Bone marrow aspirate smear; 250×250: 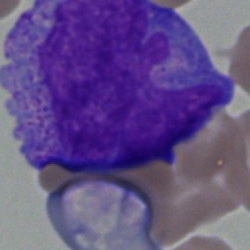
Showing a promyelocyte.